Bone marrow smear — 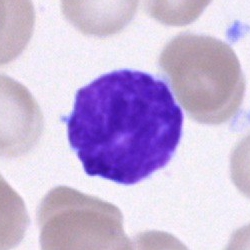 Specimen: bone marrow aspirate smear.
Classification: lymphocyte.
Lineage: lymphoid.